Bone marrow aspirate smear
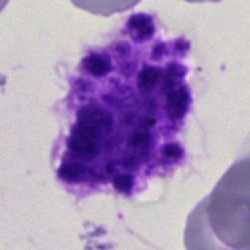
Impression — artifact.